250 by 250 pixels. Brightfield, 40× oil-immersion objective. Bone marrow smear
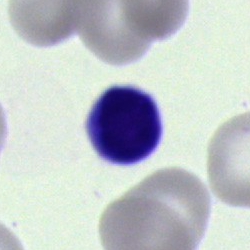 The cell shown is a lymphocyte.